Bone marrow smear — 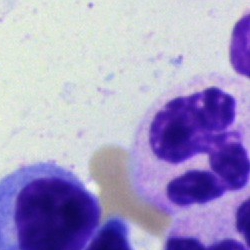
Cell at the center identified as a neutrophil (segmented).